Field centered on one cell · bone marrow smear.
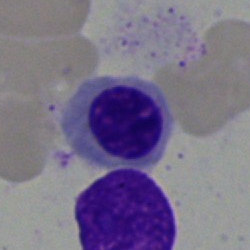
Q: What type of cell is this?
A: This is a nucleated red cell.